Cropped around one cell; 250 by 250 pixels; bone marrow aspirate smear.
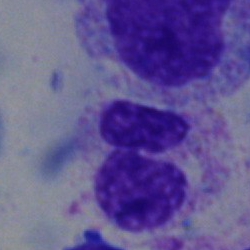

Classification — polymorphonuclear neutrophil.